Bone marrow aspirate smear.
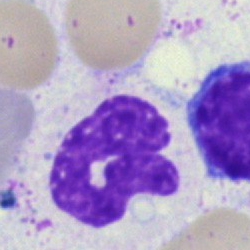
{"cell_type": "neutrophil (segmented)", "lineage": "myeloid"}